Image size 250×250 · bone marrow aspirate smear · 40× objective, oil immersion: 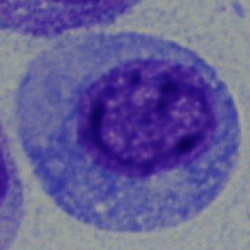
Specimen: bone marrow aspirate smear.
Morphological class: progranulocyte.